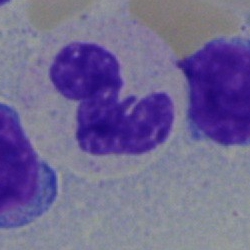Q: What is shown here?
A: It is a polymorphonuclear neutrophil.